Bone marrow smear
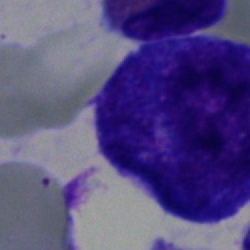 Showing a promyelocyte.